Bone marrow aspirate smear — 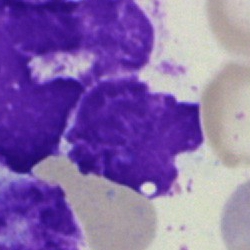The cell is artefact.